Bone marrow aspirate smear — 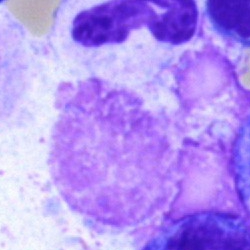Artifact.